May-Grünwald-Giemsa stain · bone marrow aspirate smear · cropped around one cell: 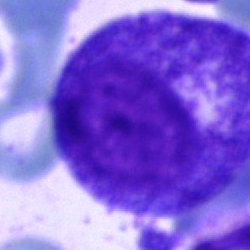Q: Which cell type is shown here?
A: Promyelocyte.